Bone marrow aspirate smear — 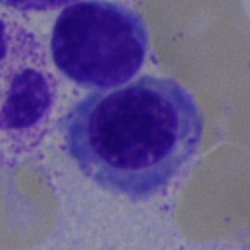
Impression — nucleated red cell.